Cell of interest centered in the field · bone marrow aspirate smear · Pappenheim-stained: 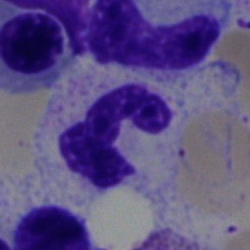{"cell_type": "segmented neutrophil", "lineage": "myeloid"}